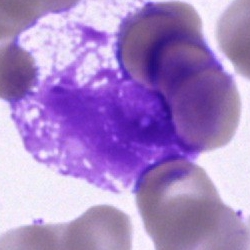Q: What is shown here?
A: An artefact.